Bone marrow smear; MGG-stained: 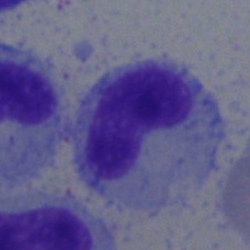 Q: What cell is this?
A: Stab cell.